Bone marrow aspirate smear: 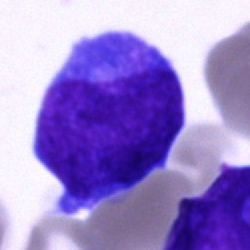 {"cell_type": "blast"}